Bone marrow aspirate smear. 250×250 px
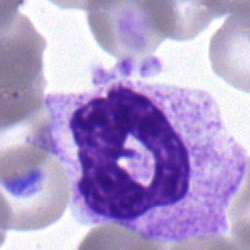 Cell = neutrophil (segmented).